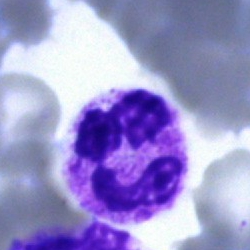

Neutrophil (segmented).